Bone marrow smear; 250×250 px; single-cell crop.
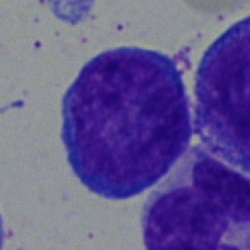

Impression → blast.